Bone marrow aspirate smear — 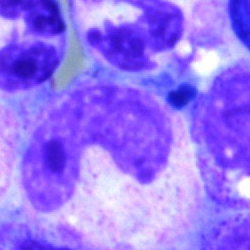 Cell at the center identified as a band-form neutrophil.